Imaged on a CellaVision DM96 analyser. Image size 360×363. Peripheral blood film — 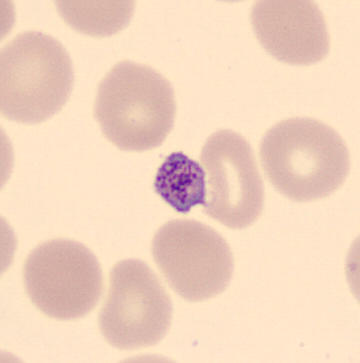
The morphological class is platelet.